Bone marrow smear:
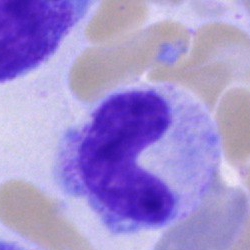

Morphological class — band-form neutrophil.